Brightfield, 40× oil-immersion objective; 250×250 px; bone marrow smear: 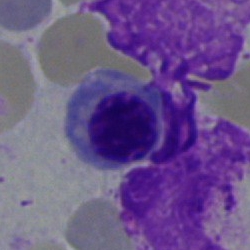Classification = nucleated red cell.